Bone marrow smear; brightfield, 40× oil-immersion objective; cell of interest centered in the field.
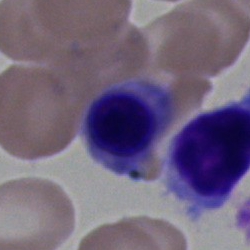Showing a lymphocyte.